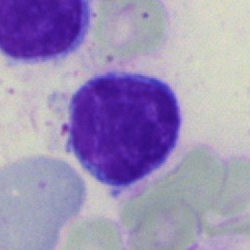 Bone marrow aspirate smear, cell at the center — lymphocyte.